Bone marrow smear — 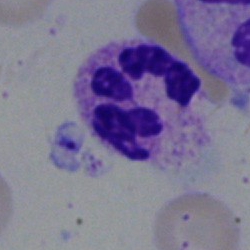 Q: What cell is this?
A: Neutrophil (segmented).